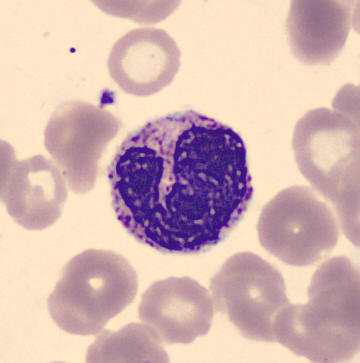
Peripheral blood smear.
Q: What is this?
A: Basophil.